Brightfield microscopy, 40× oil immersion; bone marrow smear.
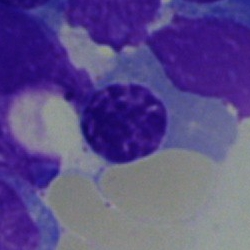

Showing a nucleated red blood cell.